Bone marrow aspirate smear: 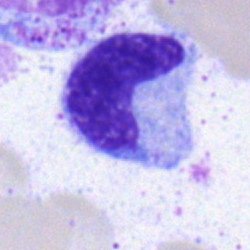
Showing a metamyelocyte.